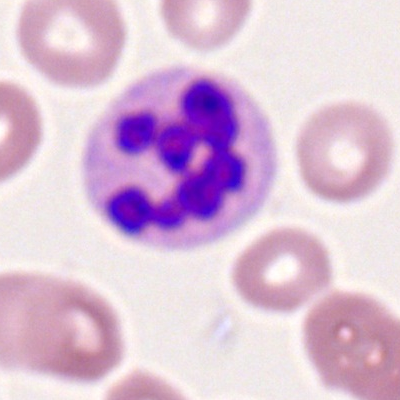Morphology consistent with a neutrophil (segmented).